Bone marrow aspirate smear
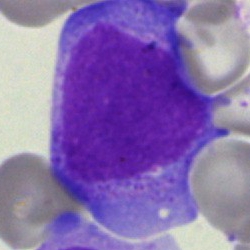

Q: Which cell type is shown here?
A: Blast.